May-Grünwald-Giemsa/Pappenheim stain; 250×250; bone marrow aspirate smear — 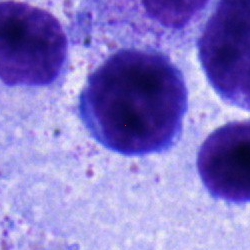This is a lymphocyte.